Bone marrow smear.
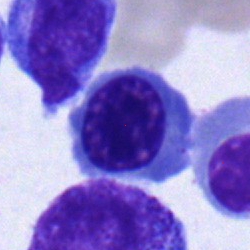
Specimen: bone marrow smear.
Classification: nucleated red cell.
Lineage: erythroid.